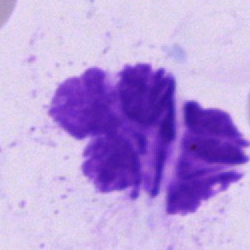
Morphology consistent with an artefact.